Bone marrow smear · Pappenheim-stained — 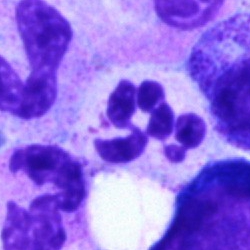
A segmented neutrophil.